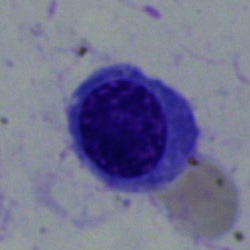

Q: Which cell type is shown here?
A: Erythroblast.